40× objective, oil immersion. Bone marrow aspirate smear.
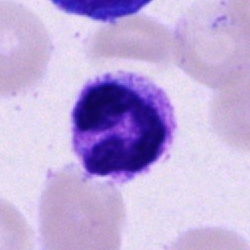Specimen: bone marrow smear.
Morphological class: polymorphonuclear neutrophil.
Lineage: myeloid.